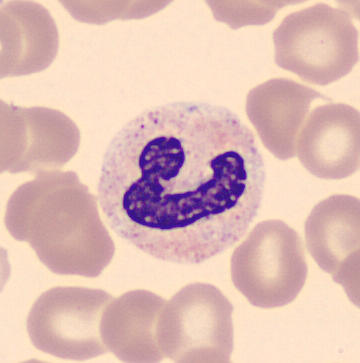
Image: Peripheral blood film.

Impression → neutrophil (segmented).